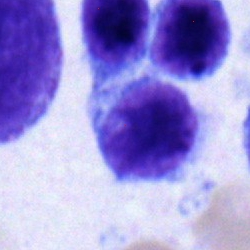

The morphological class is lymphocyte.